Romanowsky-stained; peripheral blood smear; single-cell crop
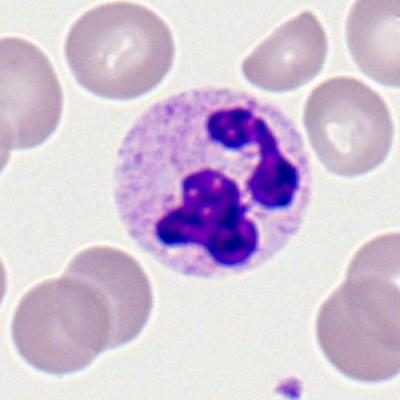
Cell type = segmented neutrophil.